Image size 250×250; bone marrow aspirate smear: 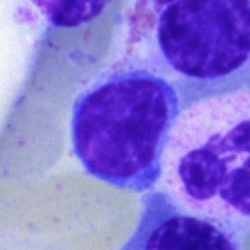Morphological class: lymphocyte.